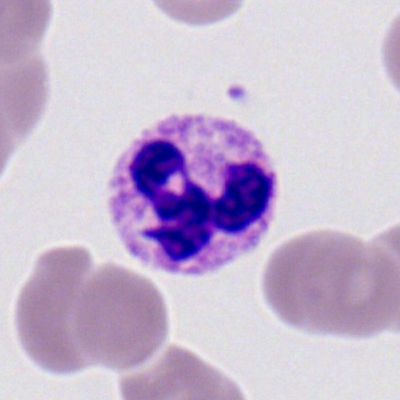
Peripheral blood film, cell at the center — neutrophil (segmented).